Pappenheim-stained; cropped around one cell; bone marrow aspirate smear:
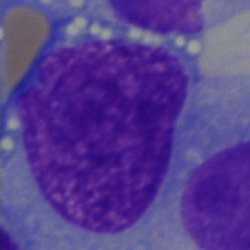
A blast cell.